Bone marrow aspirate smear.
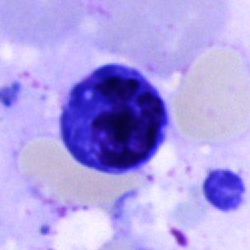 Morphology consistent with an unidentifiable cell.